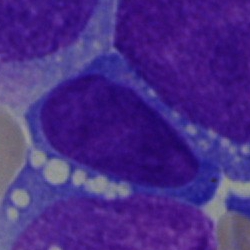

Specimen: bone marrow smear.
Classification: blast.